Bone marrow smear · 250×250:
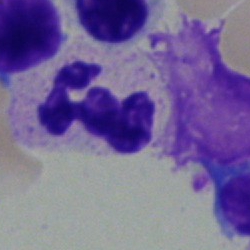
A polymorphonuclear neutrophil.